Bone marrow smear — 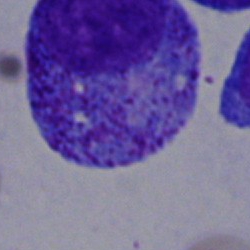

Specimen: bone marrow smear.
Morphological class: progranulocyte.
Lineage: myeloid.